Bone marrow aspirate smear. Cropped around one cell: 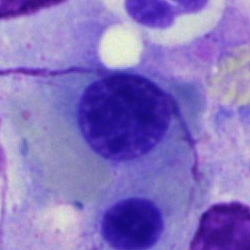

Nucleated red blood cell.